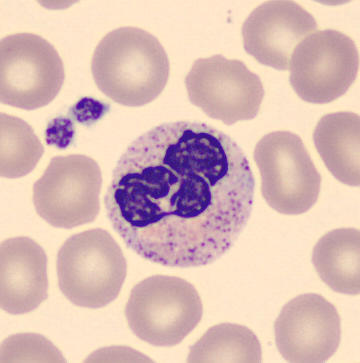

Classification — polymorphonuclear neutrophil.